Brightfield, 40× oil-immersion objective. Bone marrow smear. Image size 250×250:
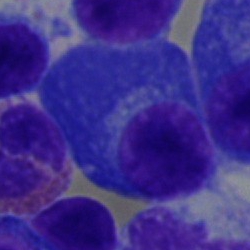
Impression → plasmacyte.